400×400 · peripheral blood film:
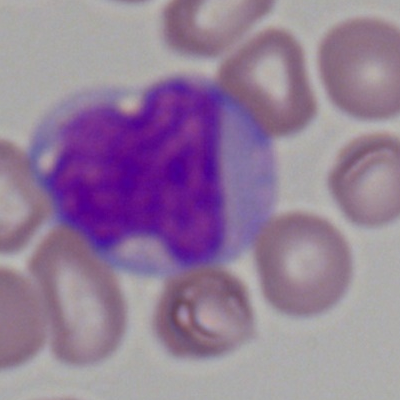Cell type: monocyte.